Brightfield, 40× oil-immersion objective; bone marrow aspirate smear.
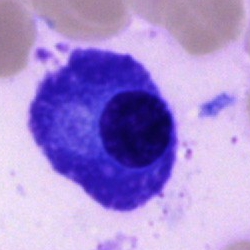Q: What type of cell is this?
A: A plasma cell.